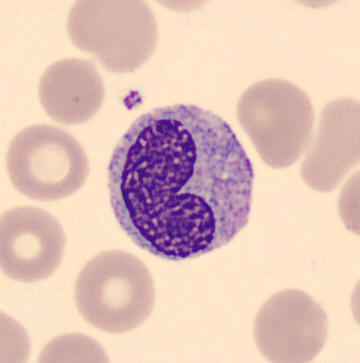A monocyte on a peripheral blood smear.